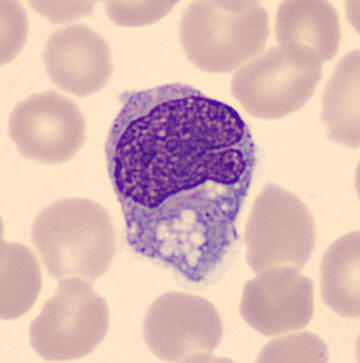 Peripheral blood smear · 360×363 px.

The morphological class is monocyte.